Single-cell crop · bone marrow smear — 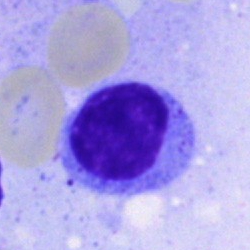

Q: Which cell type is shown here?
A: A lymphocyte.